Bone marrow smear · cell of interest centered in the field
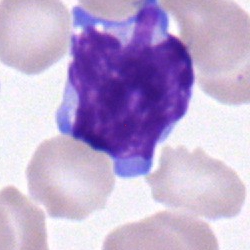

Lymphocyte.